Bone marrow smear.
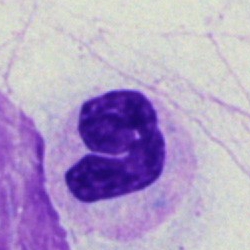

Cell at the center identified as a neutrophil (segmented).